Bone marrow aspirate smear
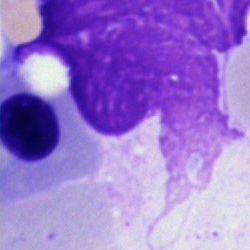

Morphology → artifact.